Bone marrow smear:
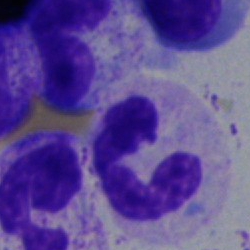 The cell is segmented neutrophil.